Bone marrow aspirate smear — 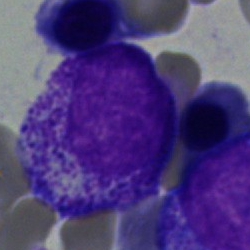

This is a myelocyte.